Bone marrow aspirate smear
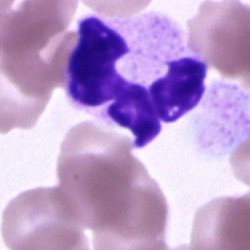

Morphology — neutrophil (segmented).